250×250 px. Bone marrow aspirate smear. Cell of interest centered in the field: 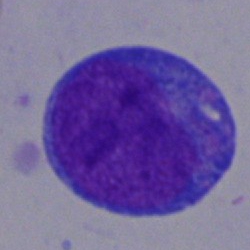
Specimen: bone marrow smear.
Cell type: blast.